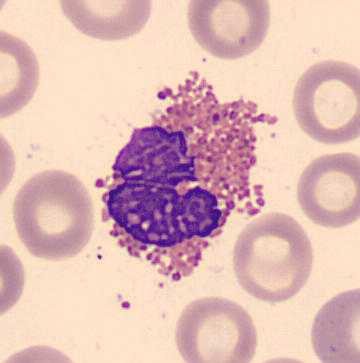The cell is eosinophil.